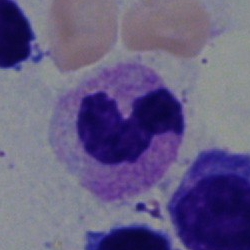 The cell is band-form neutrophil.